Peripheral blood film:
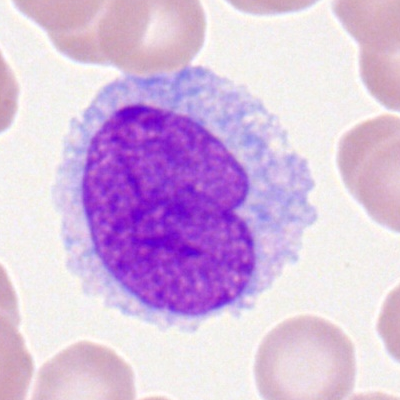Cell: monocyte.